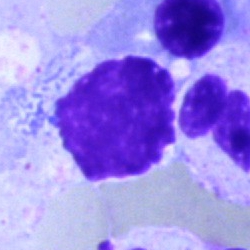 Specimen: bone marrow aspirate smear.
Cell: artefact.